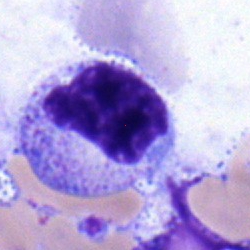Specimen: bone marrow smear.
Cell type: myelocyte.